Pappenheim-stained. Bone marrow smear. 250 by 250 pixels:
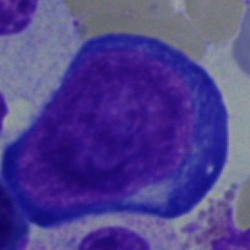A proerythroblast.